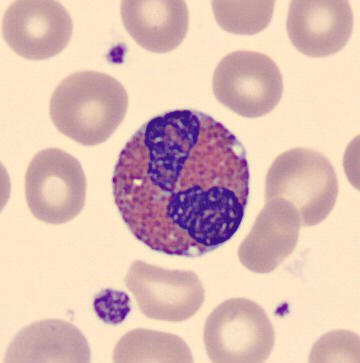Specimen: peripheral blood film.
Morphological class: eosinophilic granulocyte.
Lineage: myeloid.